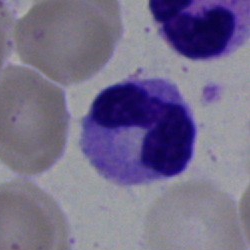

Showing a band neutrophil.